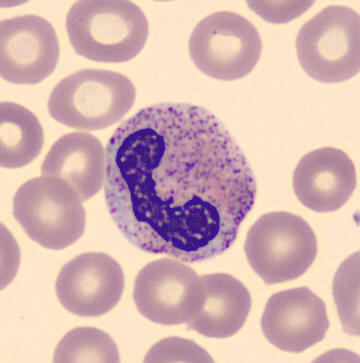 Morphological class: band-form neutrophil.